Bone marrow smear. 40× objective, oil immersion. Image size 250×250
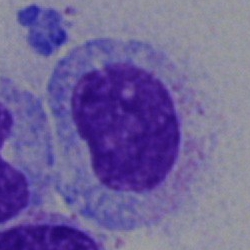Morphology consistent with a myelocyte.